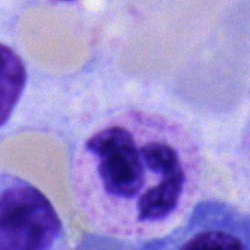

Morphology — polymorphonuclear neutrophil.